Bone marrow smear · single-cell crop.
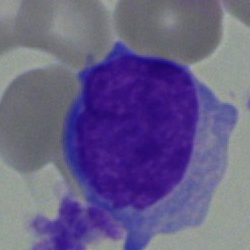 Specimen: bone marrow aspirate smear.
Classification: blast cell.